Bone marrow aspirate smear:
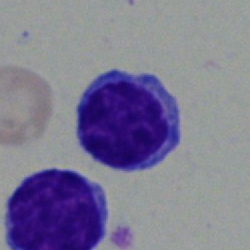
Morphology consistent with a lymphocyte.